Bone marrow smear — 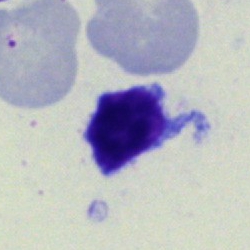
Q: Identify the cell.
A: It is a lymphocyte.